Peripheral blood smear · Romanowsky-type stain: 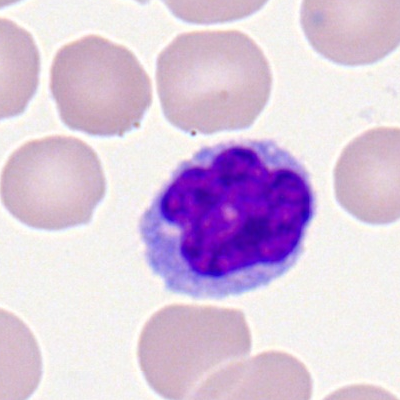
A lymphocyte.